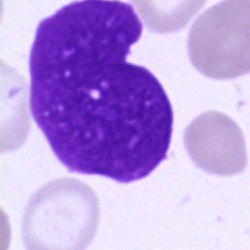 Bone marrow smear showing an artefact.